250 by 250 pixels · May-Grünwald-Giemsa stain · bone marrow smear: 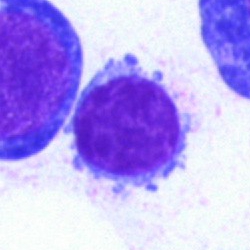
Specimen: bone marrow aspirate smear.
Cell: lymphocyte.